Brightfield microscopy, 40× oil immersion. Bone marrow smear. Pappenheim-stained: 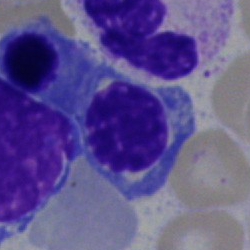

{"cell_type": "nucleated red blood cell", "lineage": "erythroid"}